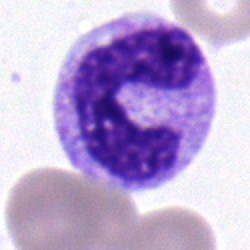{"cell_type": "band-form neutrophil", "lineage": "myeloid"}